250×250 px · bone marrow aspirate smear:
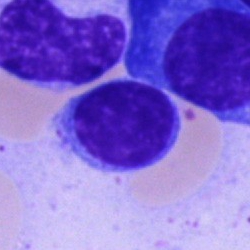
Morphology — lymphocyte.